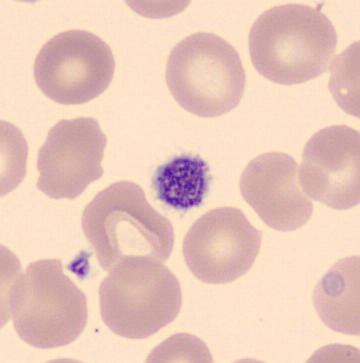
Morphological class — platelet.